Bone marrow aspirate smear — 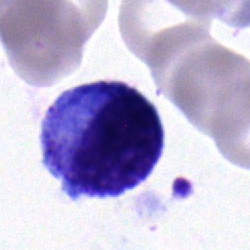
Showing a myelocyte.